Bone marrow smear:
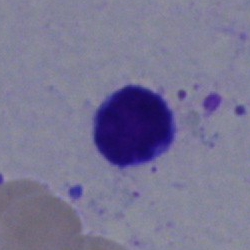Q: What cell is this?
A: Lymphocyte.